Bone marrow smear.
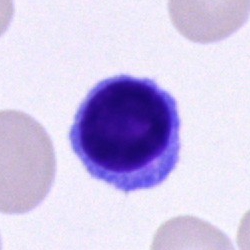

Q: What is the morphological classification of this cell?
A: Lymphocyte.